Bone marrow smear — 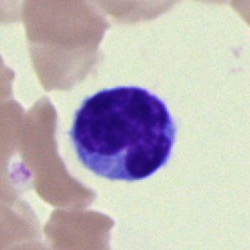 Q: What cell is this?
A: A lymphocyte.